Bone marrow aspirate smear · May-Grünwald-Giemsa stain:
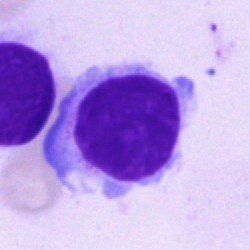

The cell type is lymphocyte.